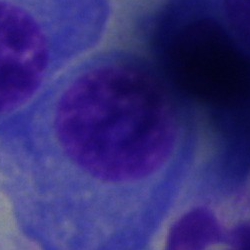 This is a plasma cell.